Bone marrow smear. Brightfield, 40× oil-immersion objective.
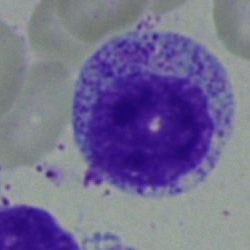

The cell shown is a myelocyte.